Bone marrow aspirate smear: 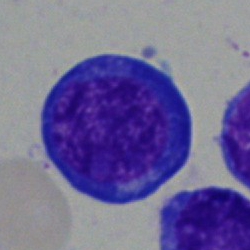

Specimen: bone marrow aspirate smear.
Classification: nucleated red cell.
Lineage: erythroid.